May-Grünwald-Giemsa stain. Cell of interest centered in the field. Bone marrow aspirate smear: 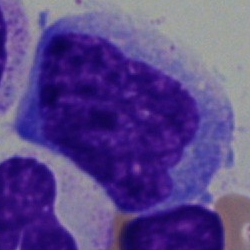
Morphology → blast cell.